Bone marrow smear — 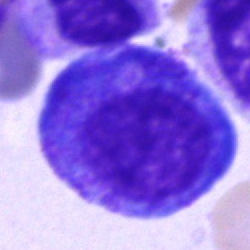
Morphology consistent with a progranulocyte.